Bone marrow aspirate smear:
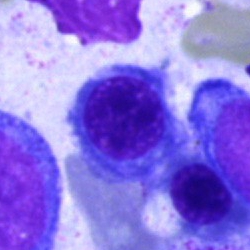 The classification is erythroblast.